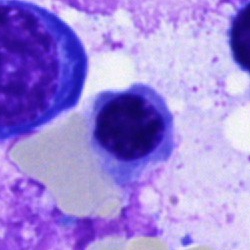
Morphology → nucleated red cell.